Brightfield, 40× oil-immersion objective; bone marrow smear; single-cell crop — 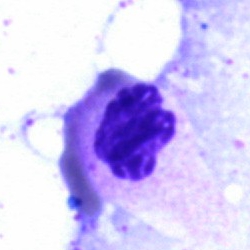

A segmented neutrophil.